Bone marrow aspirate smear · cropped around one cell
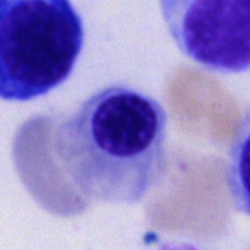

Specimen: bone marrow aspirate smear.
Morphological class: nucleated red blood cell.